250×250 · bone marrow smear · MGG-stained.
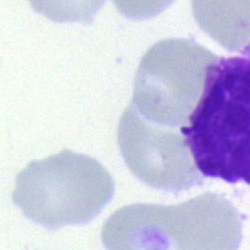 Q: Identify the cell.
A: This is an unidentifiable cell.